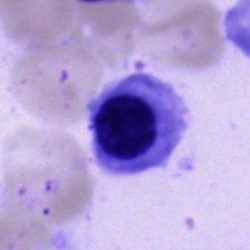 {"cell_type": "erythroblast"}